40× oil immersion · bone marrow aspirate smear · field centered on one cell.
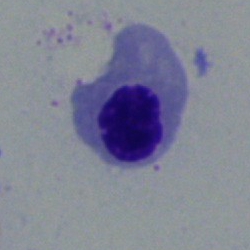

The classification is nucleated red cell.